Brightfield, 40× oil-immersion objective; bone marrow smear
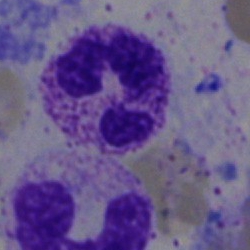{"cell_type": "polymorphonuclear neutrophil"}